Bone marrow smear
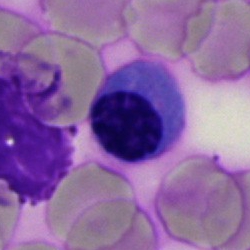

{"cell_type": "normoblast", "lineage": "erythroid"}